Bone marrow smear:
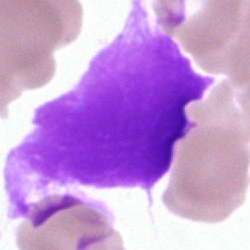

Morphology consistent with an artifact.